Bone marrow smear.
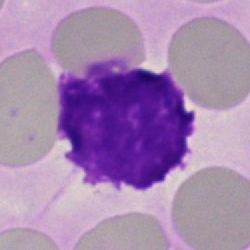Showing an artefact.